Bone marrow aspirate smear: 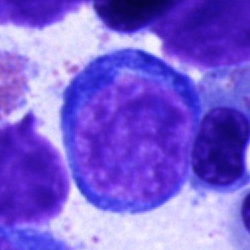

Cell type — pronormoblast.